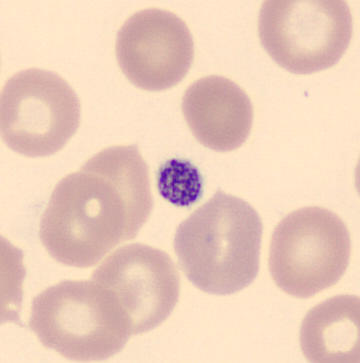
Peripheral blood smear showing a platelet (thrombocyte).